Bone marrow aspirate smear.
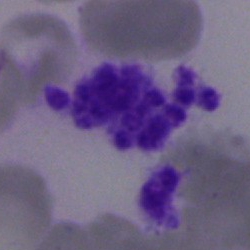{"cell_type": "artifact"}